Bone marrow smear: 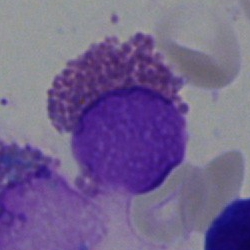
Q: What cell is this?
A: An eosinophilic granulocyte.